Bone marrow smear — 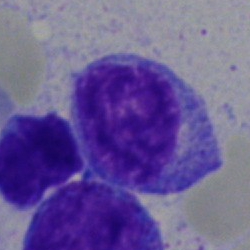Cell — lymphocyte.